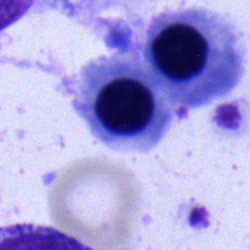 Specimen: bone marrow aspirate smear.
Classification: normoblast.